Field centered on one cell. 40× objective, oil immersion. Bone marrow aspirate smear.
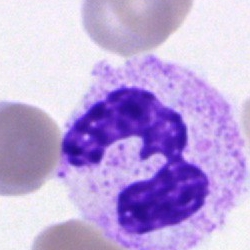The cell type is polymorphonuclear neutrophil.